Bone marrow aspirate smear.
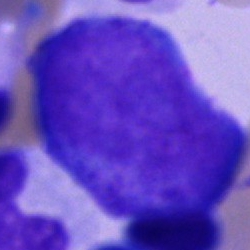Classification = progranulocyte.